Bone marrow aspirate smear:
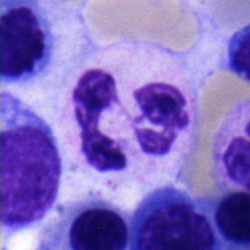Impression → segmented neutrophil.